40× oil immersion. Bone marrow aspirate smear. Cropped around one cell.
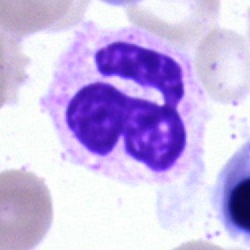

Cell type: polymorphonuclear neutrophil.